Bone marrow aspirate smear. Image size 250×250:
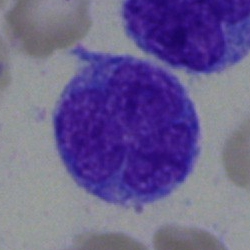

Impression → blast.